Image size 250×250 · bone marrow aspirate smear — 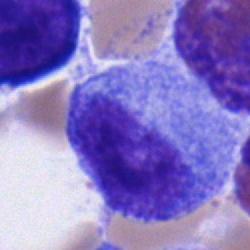 Cell = progranulocyte.